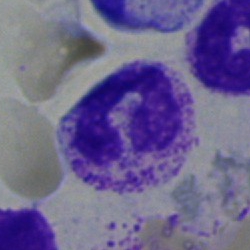
Cell = band-form neutrophil.